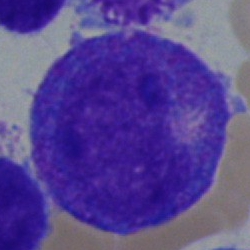 Morphology consistent with a promyelocyte.